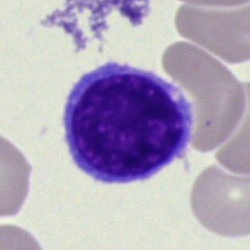

{"cell_type": "lymphocyte", "lineage": "lymphoid"}